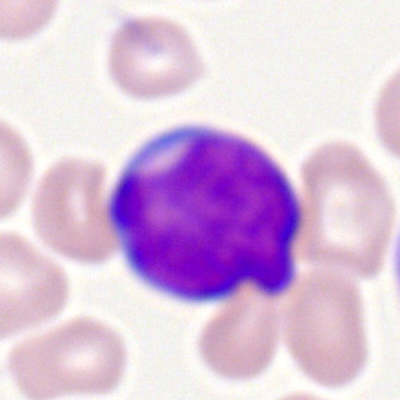 The cell type is myeloid blast.